Single-cell crop. Bone marrow aspirate smear. Image size 250×250 — 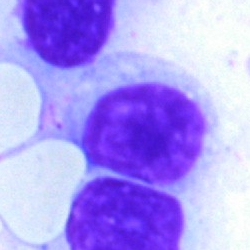
This is a lymphocyte.